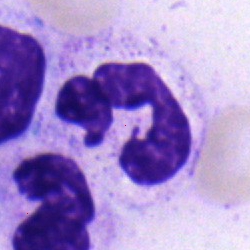 Specimen: bone marrow smear.
Cell type: polymorphonuclear neutrophil.
Lineage: myeloid.